Bone marrow smear: 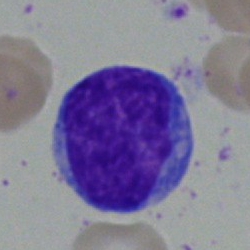 Morphology consistent with a blast.